250×250 px. Bone marrow aspirate smear. Brightfield, 40× oil-immersion objective: 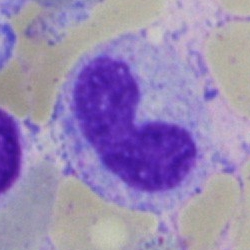
{"cell_type": "band neutrophil", "lineage": "myeloid"}